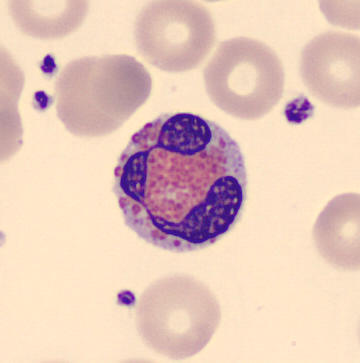

Peripheral blood film; May Grünwald-Giemsa stain.
Q: What is the morphological classification of this cell?
A: This is an eosinophilic granulocyte.